Bone marrow aspirate smear — 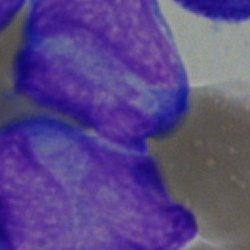Blast.